Brightfield, 40× oil-immersion objective; bone marrow aspirate smear; May-Grünwald-Giemsa/Pappenheim stain:
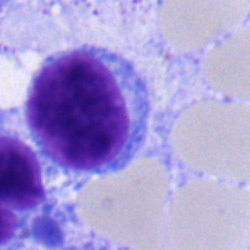 Q: What is the morphological classification of this cell?
A: Lymphocyte.